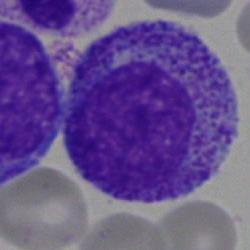Q: What is the morphological classification of this cell?
A: It is a promyelocyte.